Romanowsky-type stain. Peripheral blood film:
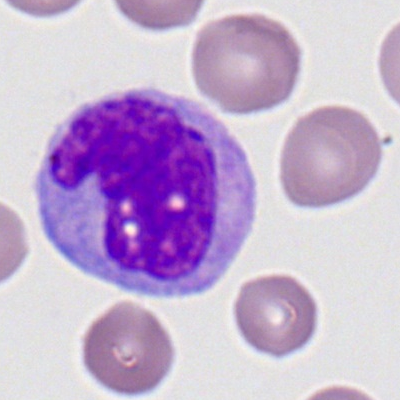
Morphology → monocyte.